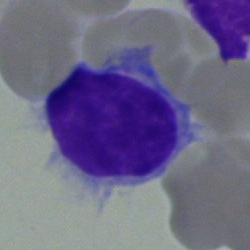

Single-cell crop from a bone marrow smear: lymphocyte.